Bone marrow smear.
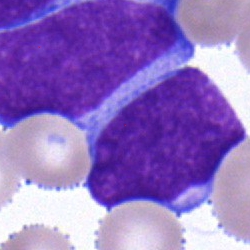

Cell type = blast.